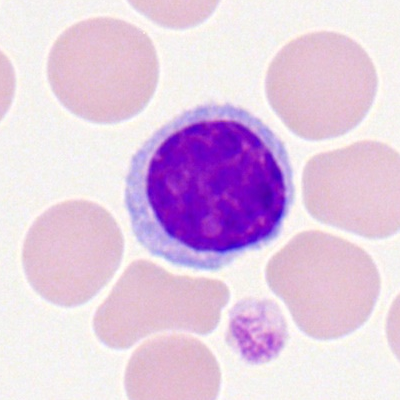Peripheral blood film, cell at the center — lymphocyte.